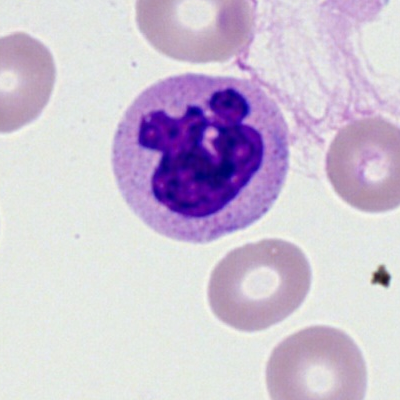
The cell shown is a neutrophil (segmented).